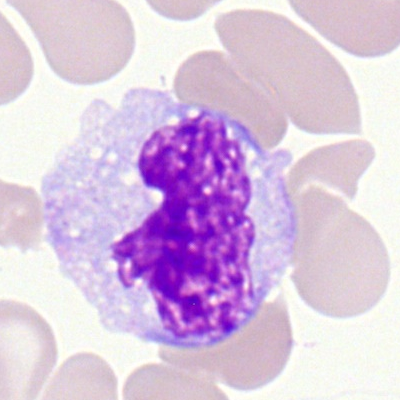 Specimen: peripheral blood film.
Cell type: monocyte.